Bone marrow smear:
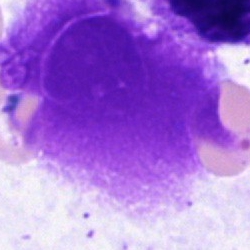
Cell: artifact.